Bone marrow aspirate smear
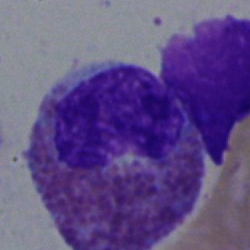

Morphology — eosinophilic granulocyte.